Bone marrow smear: 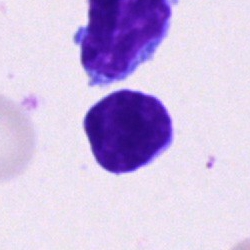 Morphology consistent with a lymphocyte.